Bone marrow aspirate smear — 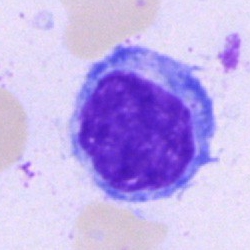

Cell at the center identified as a lymphocyte.